Bone marrow aspirate smear; cell of interest centered in the field; 250×250 px
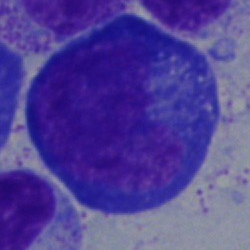Showing a proerythroblast.